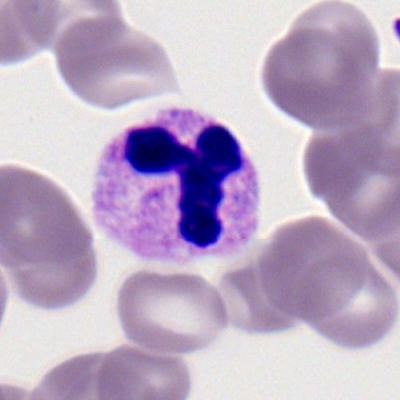

Single-cell crop from a peripheral blood smear: neutrophil (segmented).